Bone marrow smear — 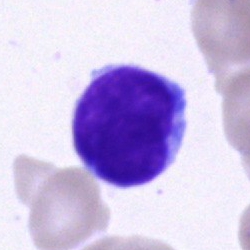
Cell at the center identified as a lymphocyte.